Brightfield microscopy, 40× oil immersion · bone marrow aspirate smear
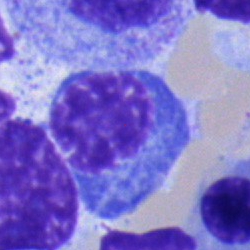
A nucleated red cell.